May-Grünwald-Giemsa stain · brightfield, 40× oil-immersion objective · bone marrow smear.
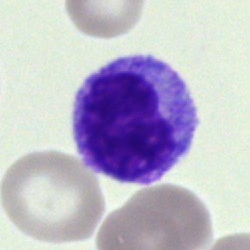
Cell — myelocyte.